Peripheral blood film; image size 400×400
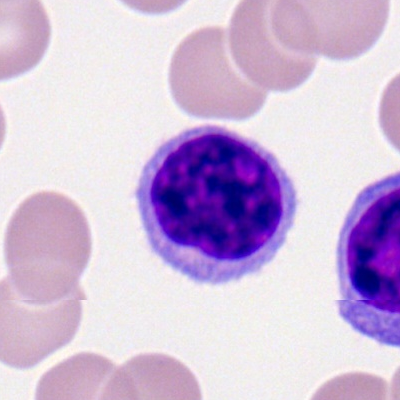
{"cell_type": "lymphocyte", "lineage": "lymphoid"}